Peripheral blood smear · field centered on one cell
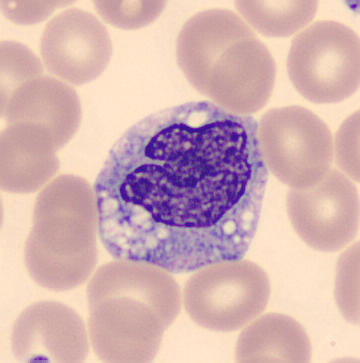 The cell shown is a monocyte.